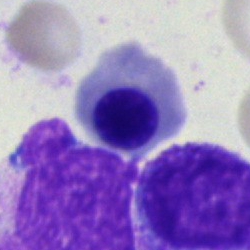Q: What type of cell is this?
A: Normoblast.